Bone marrow smear: 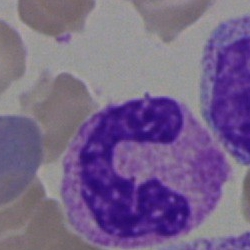 Impression — polymorphonuclear neutrophil.